Brightfield, 40× oil-immersion objective; bone marrow smear; Pappenheim-stained.
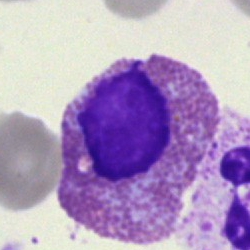 The classification is eosinophil.